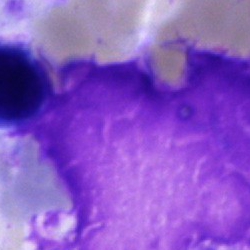 This is an artefact.